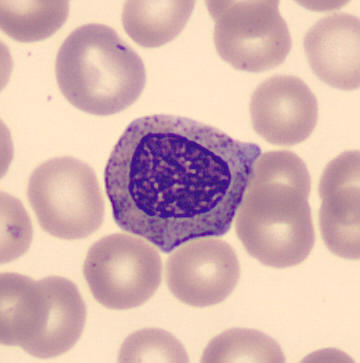Image: 360×363 px; automated cell imaging (CellaVision DM96); peripheral blood film.
Impression → myelocyte.